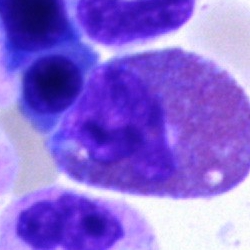Classification = eosinophilic granulocyte.